Bone marrow aspirate smear:
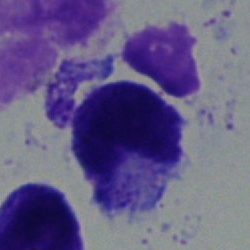 A metamyelocyte.